Bone marrow aspirate smear — 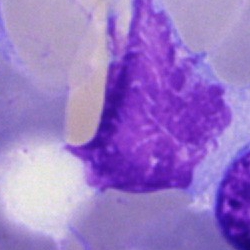
Cell — artefact.